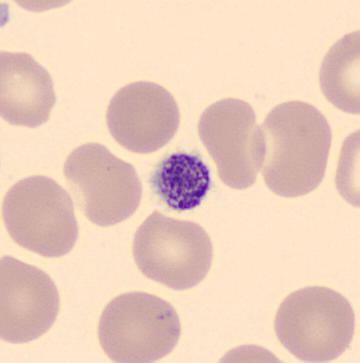Classification — platelet (thrombocyte). Peripheral blood smear.